Bone marrow aspirate smear.
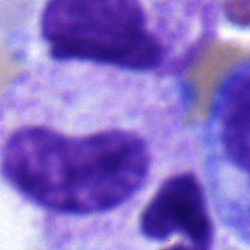

This is a myelocyte.